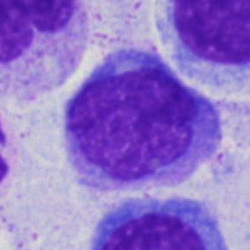

Cell type: monocyte.